Bone marrow smear — 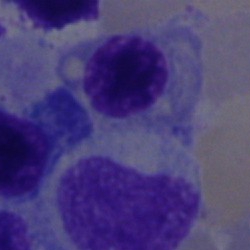

Cell type — erythroblast.